40× oil immersion; cell of interest centered in the field; bone marrow aspirate smear — 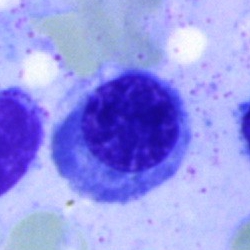
Normoblast.